Bone marrow smear:
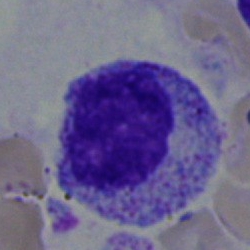

Q: Identify the cell.
A: This is a myelocyte.